Bone marrow smear
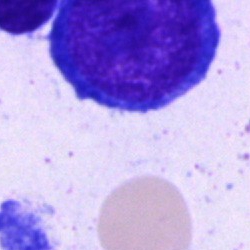Specimen: bone marrow smear.
Cell type: proerythroblast.
Lineage: erythroid.